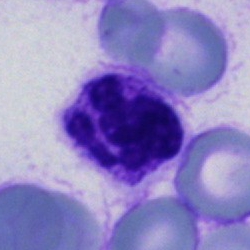 The cell shown is a segmented neutrophil.